Bone marrow smear.
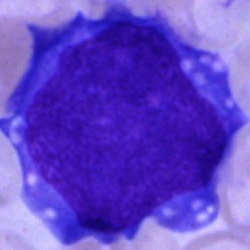
Showing a blast.